MGG-stained · bone marrow smear · 250 by 250 pixels — 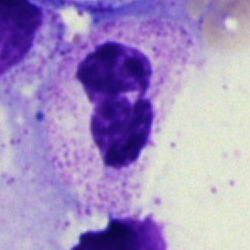Showing a polymorphonuclear neutrophil.